Bone marrow aspirate smear · cropped around one cell — 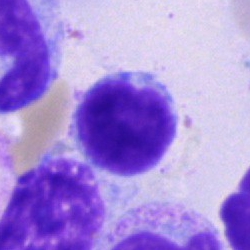Lymphocyte.